Bone marrow smear · 250×250:
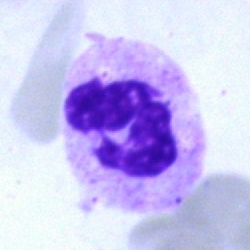

A neutrophil (segmented).